Bone marrow smear. Single-cell crop. Pappenheim-stained: 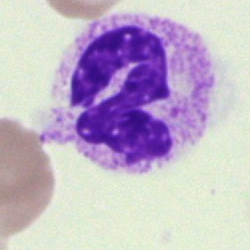Morphology → segmented neutrophil.